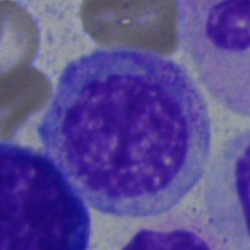 Cell at the center identified as a myelocyte.